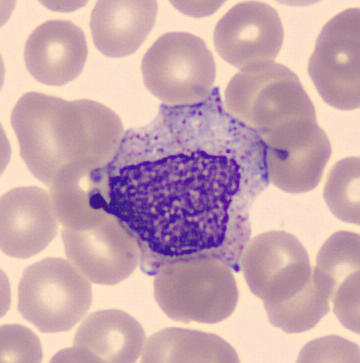

Specimen: peripheral blood smear.
Classification: myelocyte.